Bone marrow aspirate smear; cropped around one cell — 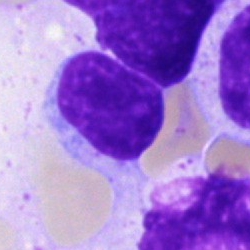A lymphocyte.